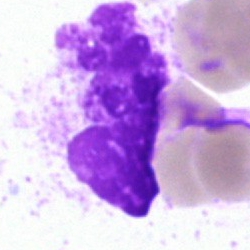

Artifact.